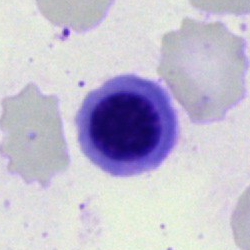 Morphological class — normoblast.